Bone marrow aspirate smear:
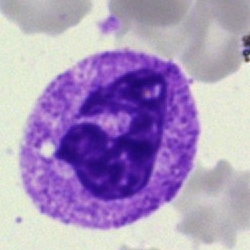
Morphological class: segmented neutrophil.